Field centered on one cell · bone marrow smear: 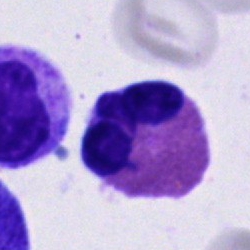

Eosinophilic granulocyte.